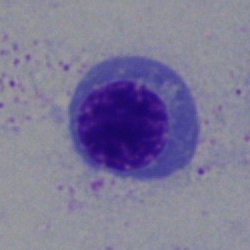{"cell_type": "nucleated red blood cell"}